Bone marrow smear. 40× objective, oil immersion
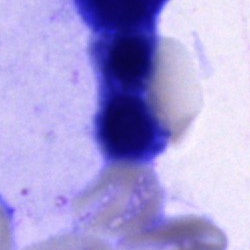

Artifact.